250×250 px; bone marrow aspirate smear.
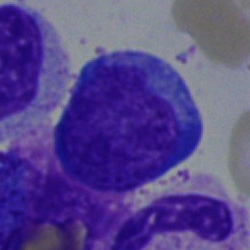

This is a blast cell.